250 by 250 pixels · bone marrow aspirate smear: 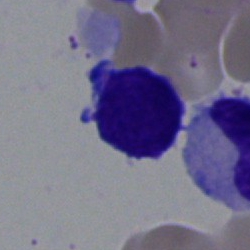 The classification is lymphocyte.